Bone marrow smear: 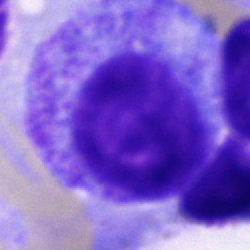 Cell type: promyelocyte.